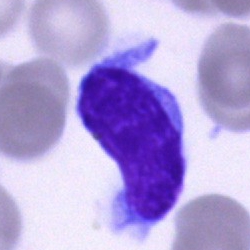
Showing a neutrophil (segmented).